Image size 400×400. Peripheral blood film:
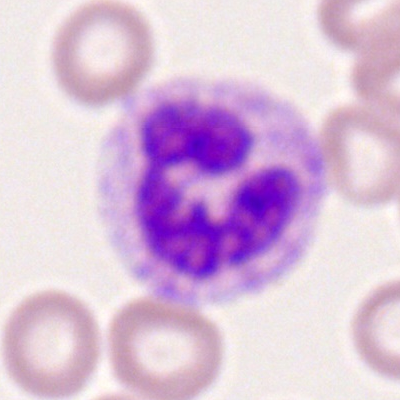

A segmented neutrophil.